Bone marrow smear: 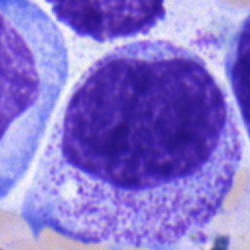

The cell shown is a myelocyte.